Bone marrow aspirate smear: 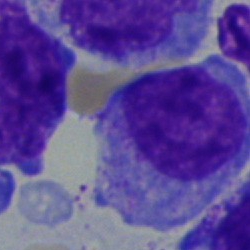Cell: myelocyte.